250×250 px; cell of interest centered in the field; bone marrow smear: 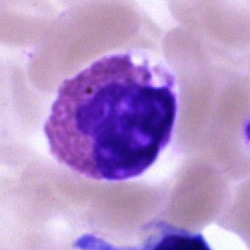{"cell_type": "eosinophilic granulocyte", "lineage": "myeloid"}